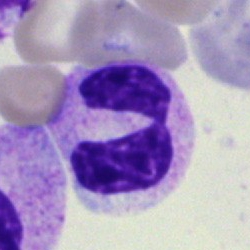
Q: Identify the cell.
A: A neutrophil (segmented).